Bone marrow aspirate smear:
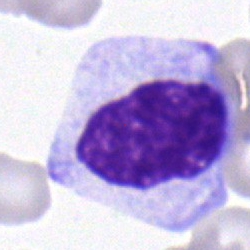
Q: Identify the cell.
A: Myelocyte.